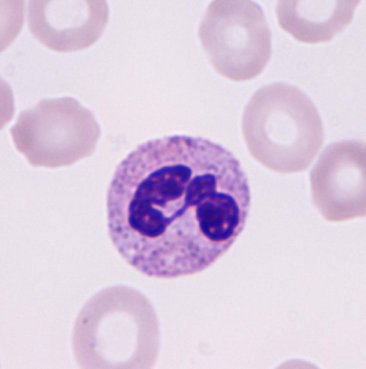Q: What type of cell is this?
A: This is a neutrophilic granulocyte.

Peripheral blood smear.